Bone marrow aspirate smear
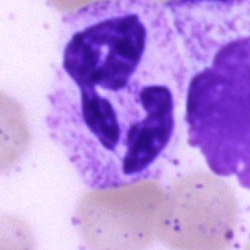 Cell — segmented neutrophil.